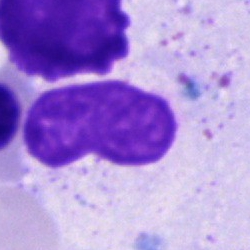Cell: artefact.